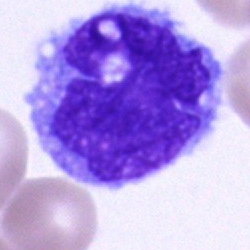

Morphological class: monocyte.